Cell of interest centered in the field · bone marrow aspirate smear
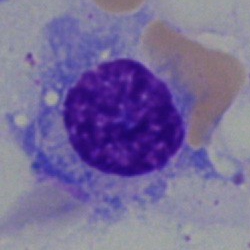

This is a plasma cell.